Bone marrow aspirate smear. Single-cell crop — 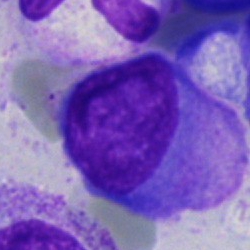 Morphology consistent with a plasmacyte.